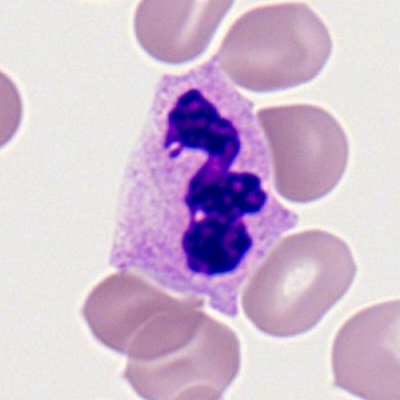

Morphological class = polymorphonuclear neutrophil.